40× objective, oil immersion; bone marrow aspirate smear — 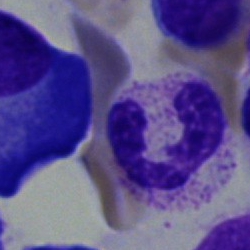

Specimen: bone marrow aspirate smear.
Cell: segmented neutrophil.
Lineage: myeloid.